Bone marrow smear.
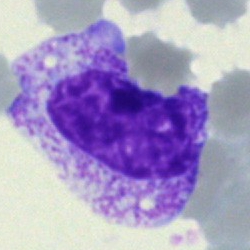

Specimen: bone marrow smear.
Cell: myelocyte.
Lineage: myeloid.